Bone marrow aspirate smear.
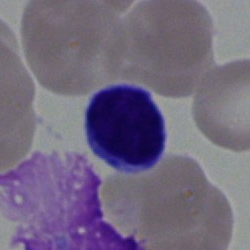 Q: What is the morphological classification of this cell?
A: This is a lymphocyte.